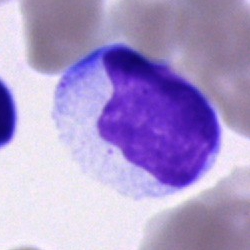Specimen: bone marrow smear.
Cell: blast.